Bone marrow aspirate smear.
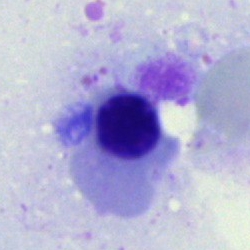 Erythroblast.